Bone marrow smear. Field centered on one cell. May-Grünwald-Giemsa stain
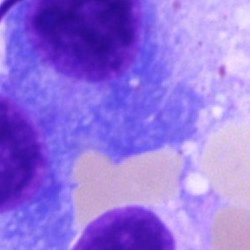A plasmacyte.